Field centered on one cell · bone marrow aspirate smear — 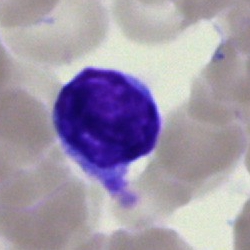

The cell shown is a lymphocyte.